Bone marrow aspirate smear. May-Grünwald-Giemsa stain: 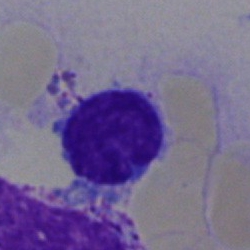 A lymphocyte.